Bone marrow smear; field centered on one cell — 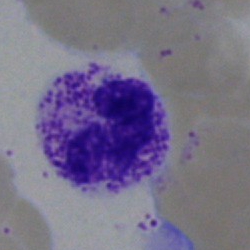

Q: What cell is this?
A: This is a neutrophil (segmented).